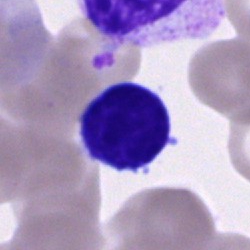 Bone marrow smear showing a lymphocyte.